Bone marrow aspirate smear.
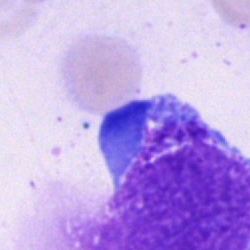 Cell at the center identified as an artifact.